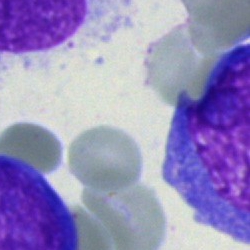Morphological class: blast.